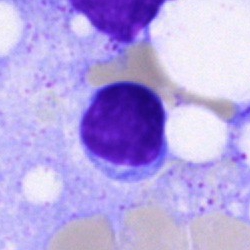Morphological class: lymphocyte.